Bone marrow aspirate smear: 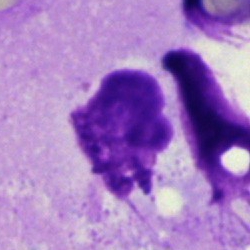 Cell at the center identified as an artifact.